May-Grünwald-Giemsa stain. Brightfield microscopy, 40× oil immersion. Bone marrow smear:
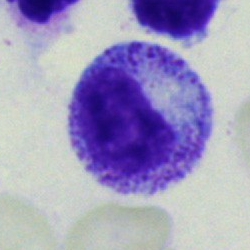 This is a myelocyte.